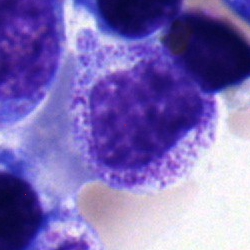 Myelocyte.